Image size 250×250; bone marrow smear
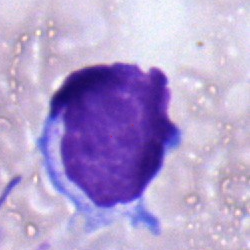Lymphocyte.